Bone marrow aspirate smear
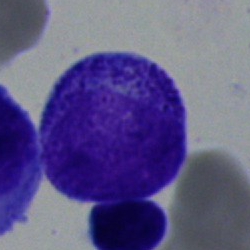
Showing a promyelocyte.